MGG stain; CellaVision DM96 digital cell image; peripheral blood film.
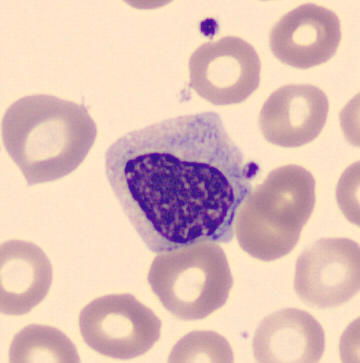
Specimen: peripheral blood film.
Cell: metamyelocyte.
Lineage: myeloid.